MGG-stained; brightfield, 40× oil-immersion objective; bone marrow aspirate smear:
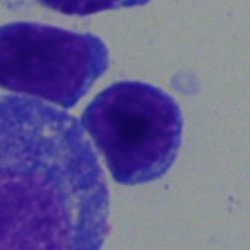Morphology consistent with a lymphocyte.